Bone marrow aspirate smear
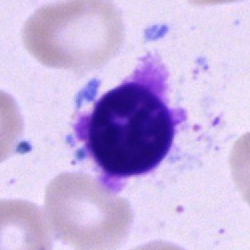

Specimen: bone marrow smear.
Cell type: artifact.